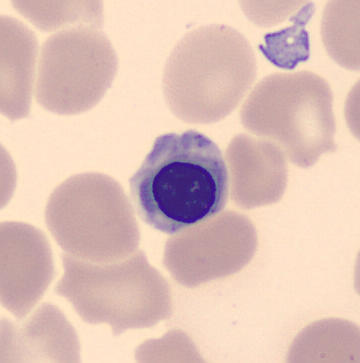Cell: normoblast.
Peripheral blood smear.